Bone marrow smear:
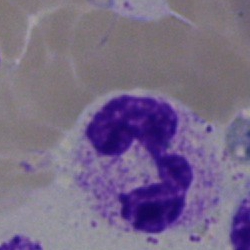
Showing a polymorphonuclear neutrophil.